250×250 · bone marrow aspirate smear.
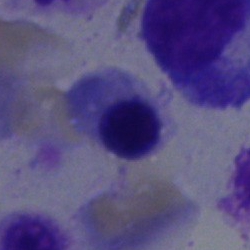Morphology consistent with an erythroblast.